Bone marrow aspirate smear; field centered on one cell.
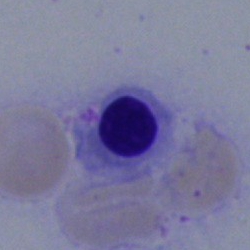

Morphology consistent with a normoblast.